Bone marrow smear:
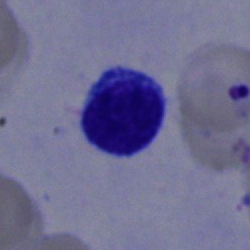Lymphocyte.